Bone marrow aspirate smear — 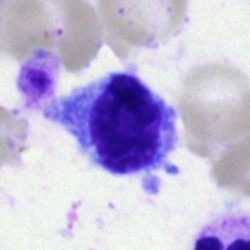 Showing a monocyte.